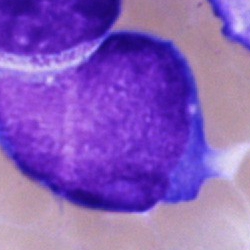
Bone marrow smear showing a blast.